Pappenheim-stained. Bone marrow aspirate smear
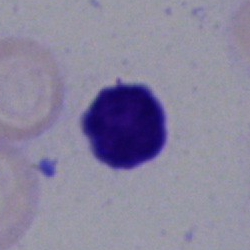
The cell type is lymphocyte.